Bone marrow aspirate smear — 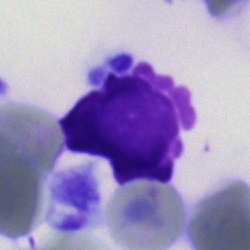 Morphological class = artefact.